Bone marrow aspirate smear
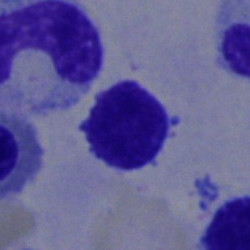Impression — lymphocyte.